Bone marrow smear. May-Grünwald-Giemsa/Pappenheim stain.
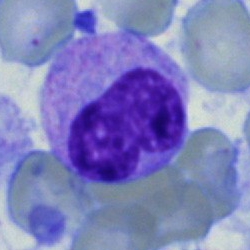Specimen: bone marrow smear.
Classification: metamyelocyte.
Lineage: myeloid.